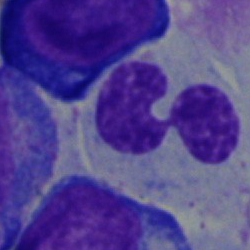

Q: Which cell type is shown here?
A: It is a neutrophil (segmented).